Bone marrow aspirate smear.
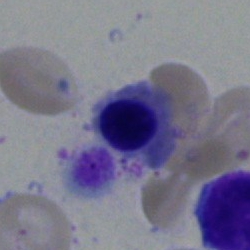Cell: nucleated red cell.